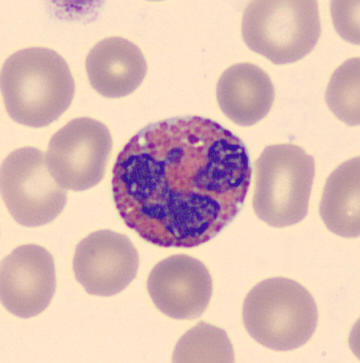
An eosinophilic granulocyte.